Bone marrow smear:
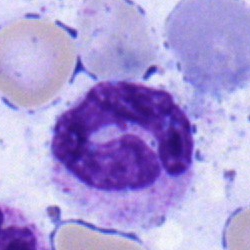

Band neutrophil.